Cell of interest centered in the field; bone marrow aspirate smear — 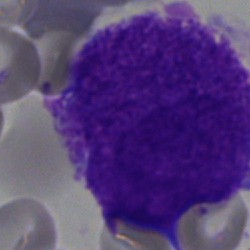
Classification = blast.